Peripheral blood film — 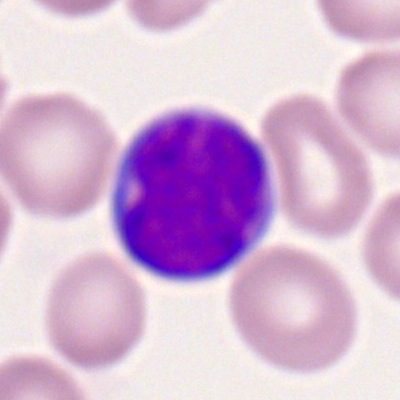
Cell = myeloid blast.